Bone marrow smear: 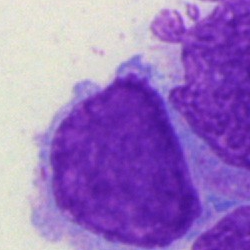 Impression — blast cell.